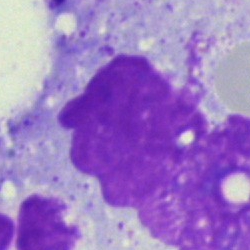
Artefact.